Bone marrow smear · cell of interest centered in the field · May-Grünwald-Giemsa/Pappenheim stain:
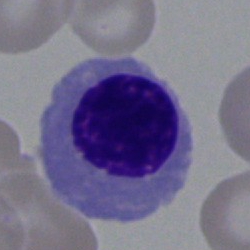

Showing a nucleated red blood cell.